250 by 250 pixels; bone marrow aspirate smear
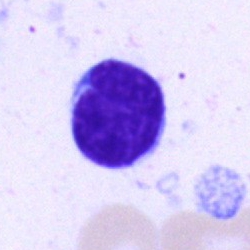

This is a lymphocyte.